40× oil immersion; bone marrow aspirate smear; image size 250×250: 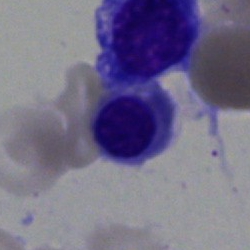

Morphology consistent with a nucleated red cell.